40× objective, oil immersion; bone marrow aspirate smear
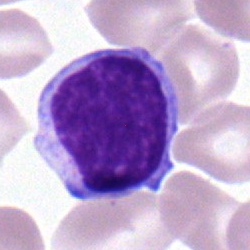Specimen: bone marrow smear.
Morphological class: lymphocyte.